Bone marrow aspirate smear. May-Grünwald-Giemsa/Pappenheim stain. Single-cell crop — 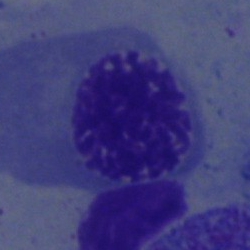
Morphology consistent with a nucleated red cell.